250×250; bone marrow aspirate smear: 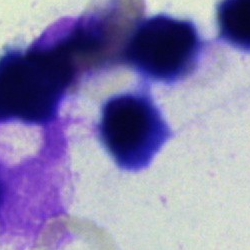
The cell shown is an artifact.